Cropped around one cell. Bone marrow aspirate smear:
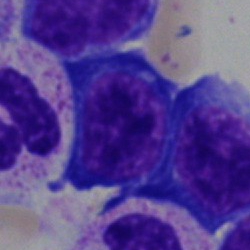
Impression → nucleated red blood cell.